Cell of interest centered in the field · bone marrow aspirate smear — 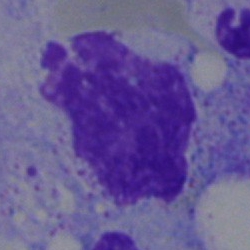
Cell — artifact.